Bone marrow aspirate smear · 250×250 px.
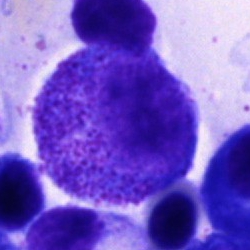

Morphology consistent with a progranulocyte.